Brightfield microscopy, 40× oil immersion. Bone marrow smear.
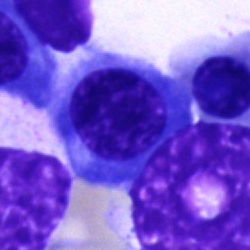
Cell — normoblast.